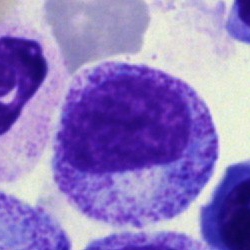
Cell type: myelocyte.